Bone marrow smear — 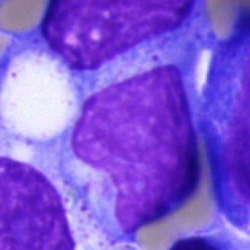
A blast.